Bone marrow smear. 40× oil immersion. 250 by 250 pixels: 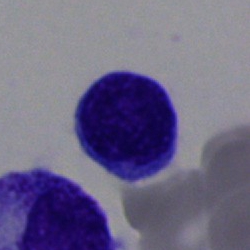Specimen: bone marrow smear.
Classification: lymphocyte.